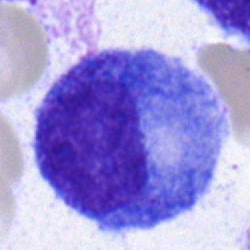

Impression — promyelocyte.